40× objective, oil immersion · bone marrow aspirate smear · MGG-stained:
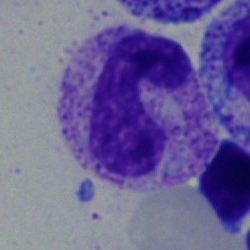Specimen: bone marrow aspirate smear.
Cell type: band-form neutrophil.
Lineage: myeloid.